Bone marrow smear — 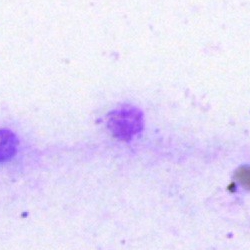 {"cell_type": "artefact"}